Bone marrow aspirate smear; May-Grünwald-Giemsa/Pappenheim stain; brightfield microscopy, 40× oil immersion:
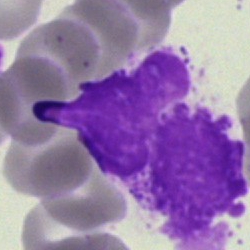 Q: What is shown here?
A: It is an artifact.